40× objective, oil immersion. Bone marrow smear.
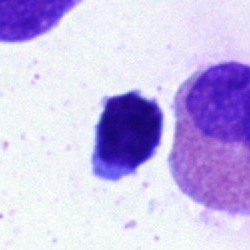

Impression — lymphocyte.